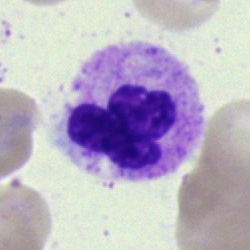

Q: What is shown here?
A: It is a polymorphonuclear neutrophil.